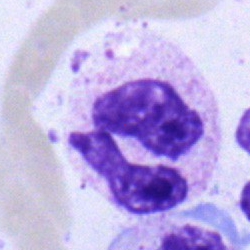
Specimen: bone marrow smear.
Classification: segmented neutrophil.